M8 digital microscope (Precipoint), 100× oil immersion; peripheral blood smear.
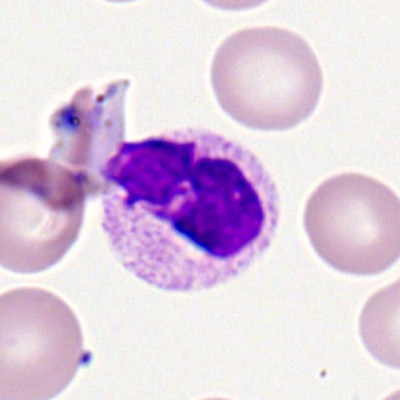
Cell at the center identified as a neutrophil (segmented).